Bone marrow smear.
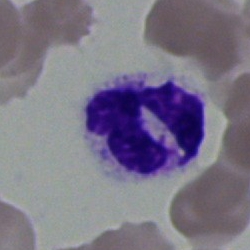The classification is neutrophil (segmented).